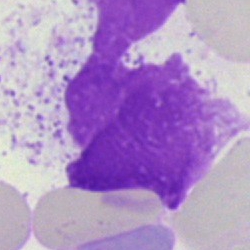
Single-cell crop from a bone marrow smear: artefact.